Bone marrow smear
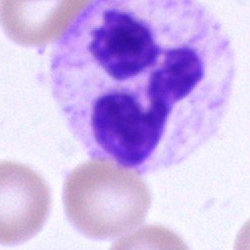Cell type: neutrophil (segmented).